Bone marrow smear; single-cell crop — 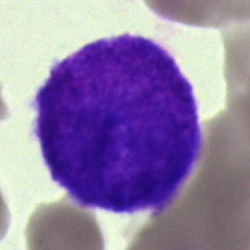
The classification is blast.